Bone marrow smear; May-Grünwald-Giemsa/Pappenheim stain:
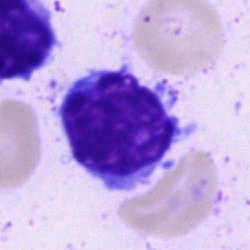

Q: What cell is this?
A: This is a lymphocyte.